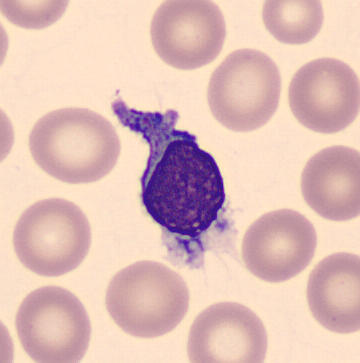Specimen: peripheral blood smear.
Cell: lymphocyte.
Lineage: lymphoid.